Bone marrow smear:
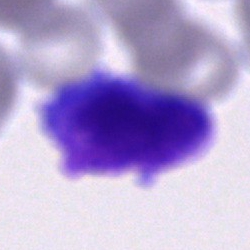An unidentifiable cell.